May-Grünwald-Giemsa/Pappenheim stain; bone marrow smear — 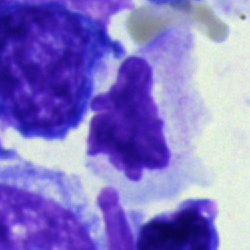Q: What is shown here?
A: This is an artefact.